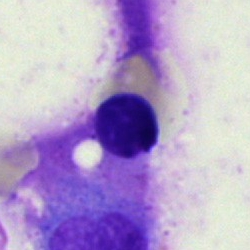Q: What type of cell is this?
A: A nucleated red blood cell.